Brightfield, 40× oil-immersion objective; bone marrow smear; May-Grünwald-Giemsa stain:
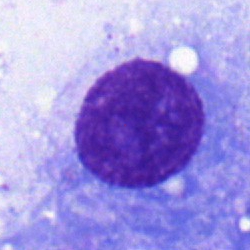 A plasmacyte.